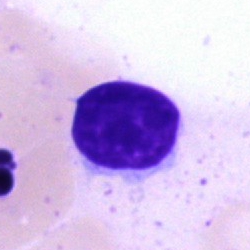 Q: Which cell type is shown here?
A: It is a lymphocyte.